Bone marrow aspirate smear — 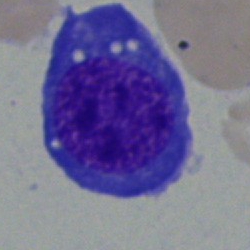
The cell type is normoblast.